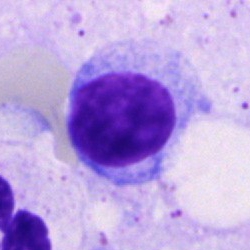
Morphology consistent with a lymphocyte.